Peripheral blood film. May-Grünwald-Giemsa-stained — 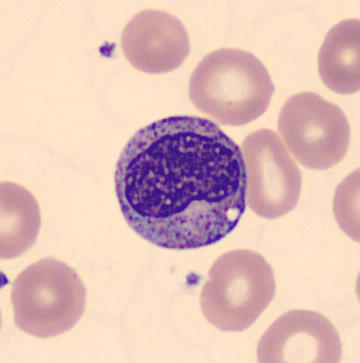A metamyelocyte.